40× objective, oil immersion · bone marrow smear: 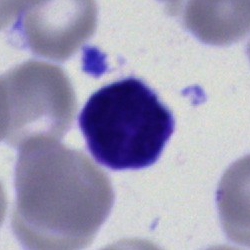

Showing a blast cell.